250 by 250 pixels. Bone marrow smear.
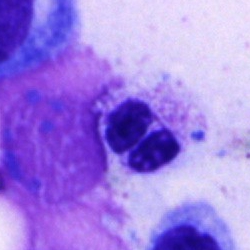Specimen: bone marrow aspirate smear.
Cell type: neutrophil (segmented).
Lineage: myeloid.